Bone marrow aspirate smear · 40× oil immersion
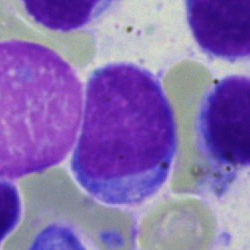
Specimen: bone marrow aspirate smear.
Cell type: lymphocyte.